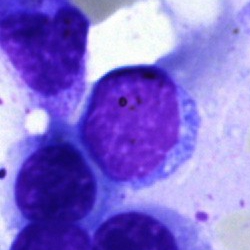Morphology — lymphocyte.